May-Grünwald-Giemsa/Pappenheim stain; bone marrow aspirate smear:
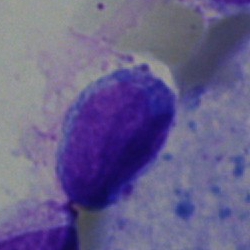Showing a blast cell.